MGG-stained; bone marrow smear
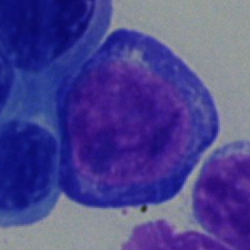

Q: What is shown here?
A: A proerythroblast.